Bone marrow aspirate smear — 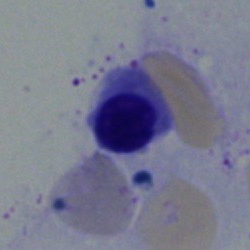
Cell at the center identified as a normoblast.